Bone marrow smear; 40× objective, oil immersion.
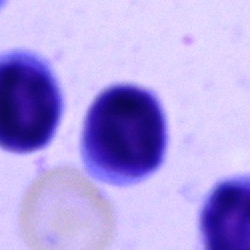Lymphocyte.